Single-cell crop · bone marrow smear: 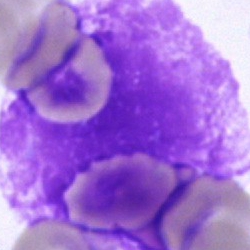An artefact.